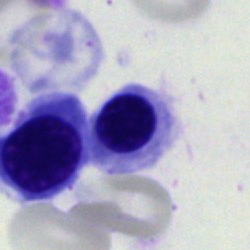
Single-cell crop from a bone marrow smear: nucleated red blood cell.